May-Grünwald-Giemsa-stained. Peripheral blood smear
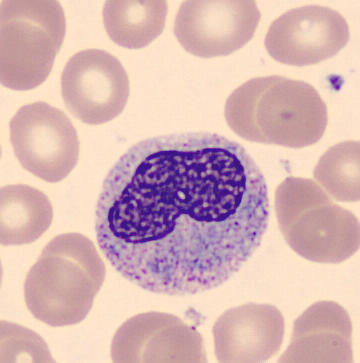

Specimen: peripheral blood smear.
Morphological class: metamyelocyte.
Lineage: myeloid.